Bone marrow smear.
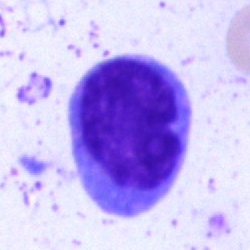The cell type is monocyte.